250×250 px. Bone marrow aspirate smear
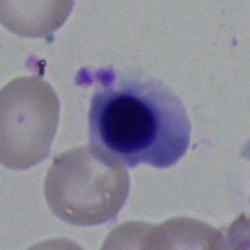Classification: erythroblast.